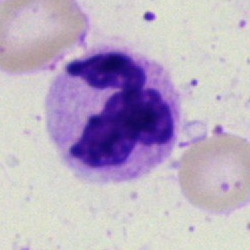
Bone marrow smear showing a segmented neutrophil.